Bone marrow aspirate smear. 250 by 250 pixels:
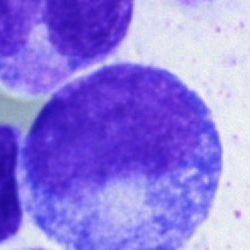 Morphology consistent with a promyelocyte.